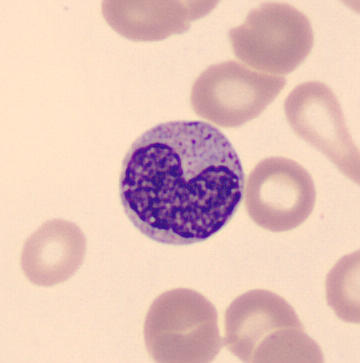
Image: Cell of interest centered in the field.

Specimen: peripheral blood film.
Classification: metamyelocyte.